Peripheral blood smear. Image size 400×400: 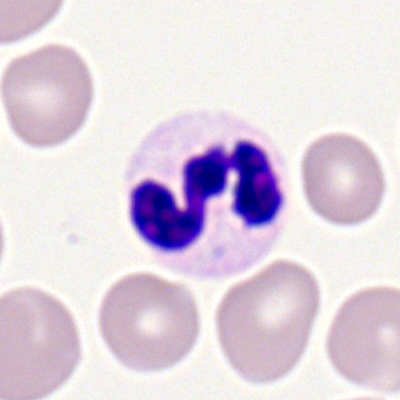 A polymorphonuclear neutrophil.